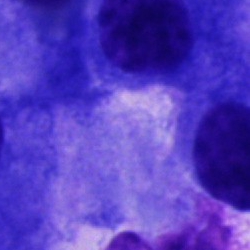{"cell_type": "other cell type"}